Bone marrow aspirate smear
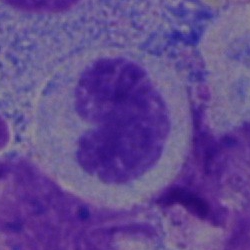 Morphology — neutrophil (band).